Bone marrow smear:
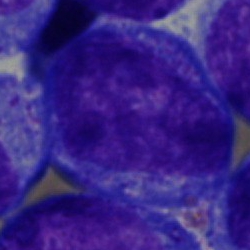

Morphology — progranulocyte.